Bone marrow aspirate smear — 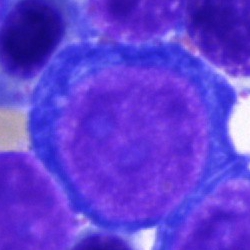 Specimen: bone marrow aspirate smear.
Morphological class: proerythroblast.
Lineage: erythroid.